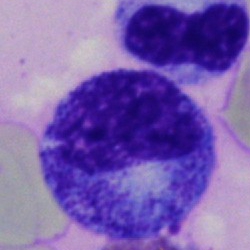
{"cell_type": "promyelocyte", "lineage": "myeloid"}